250×250. Bone marrow aspirate smear — 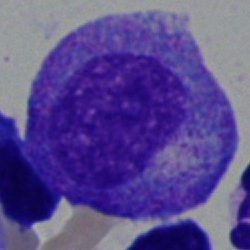Cell at the center identified as a promyelocyte.